250×250 px · bone marrow aspirate smear · 40× oil immersion — 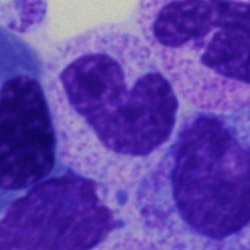Band neutrophil.